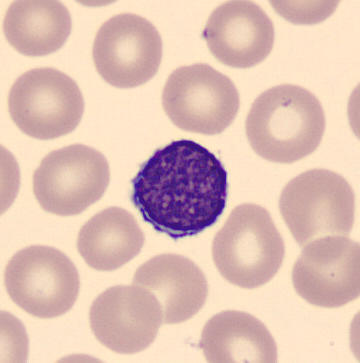

Q: What is the morphological classification of this cell?
A: This is a lymphocyte.
Acquisition: MGG stain; peripheral blood smear; CellaVision DM96.